Bone marrow aspirate smear · MGG-stained · brightfield, 40× oil-immersion objective:
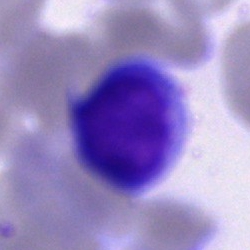 Unidentifiable cell.